Bone marrow smear
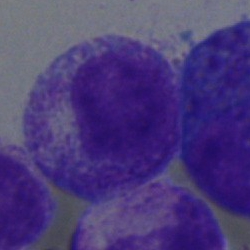

Morphological class: myelocyte.